Image size 250×250. Bone marrow aspirate smear:
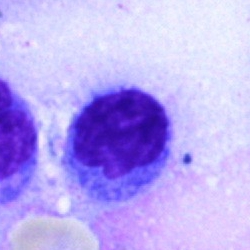Specimen: bone marrow aspirate smear.
Cell: lymphocyte.